MGG-stained; peripheral blood smear: 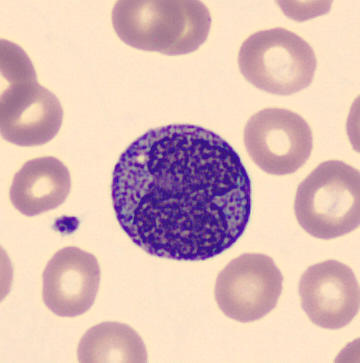 The cell shown is a promyelocyte.